Bone marrow aspirate smear — 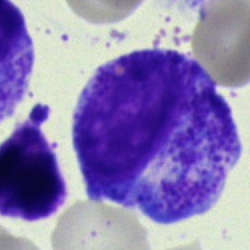

Impression — myelocyte.